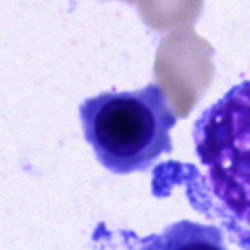
Impression → erythroblast.